Field centered on one cell · bone marrow aspirate smear · 250 by 250 pixels.
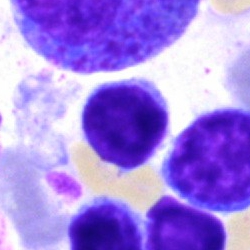

Morphology → lymphocyte.